MGG-stained; bone marrow aspirate smear — 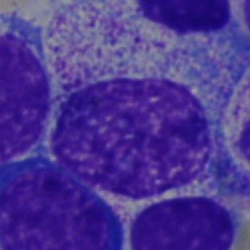The cell shown is a myelocyte.